Peripheral blood film · 400×400 — 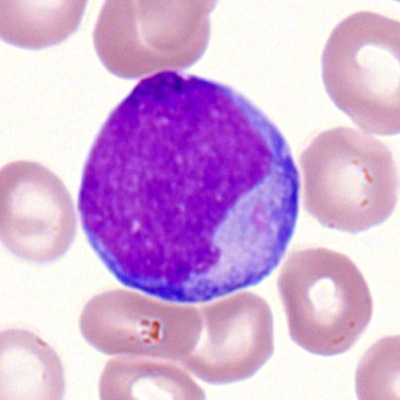 This is a myeloblast.